Bone marrow aspirate smear.
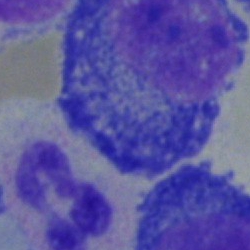

Specimen: bone marrow aspirate smear.
Morphological class: plasma cell.
Lineage: lymphoid.